Bone marrow smear; 250×250 px:
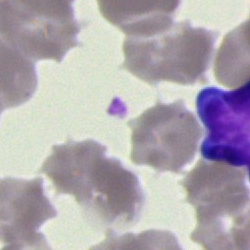This is an artifact.